Bone marrow aspirate smear:
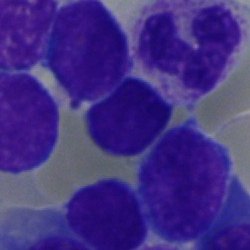 Q: What type of cell is this?
A: This is a lymphocyte.